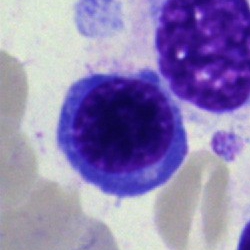Impression — nucleated red blood cell.